Bone marrow smear; 40× oil immersion.
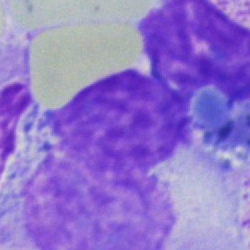
Q: What is shown here?
A: It is an artefact.